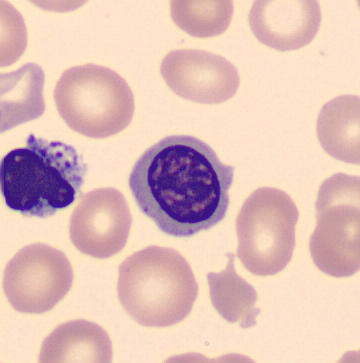 Classification: nucleated red blood cell.